Cell of interest centered in the field. Bone marrow aspirate smear. May-Grünwald-Giemsa/Pappenheim stain
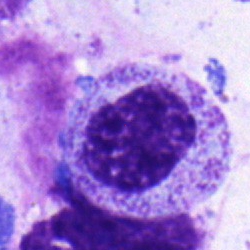

Q: What is the morphological classification of this cell?
A: A myelocyte.